Bone marrow smear:
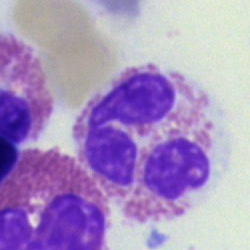Q: Identify the cell.
A: It is an eosinophil.